Bone marrow aspirate smear — 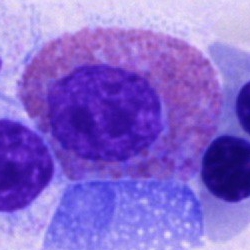Cell at the center identified as an eosinophilic granulocyte.